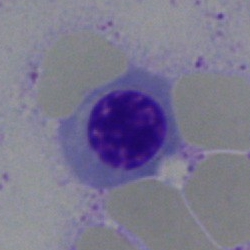 {"cell_type": "normoblast", "lineage": "erythroid"}